Peripheral blood smear.
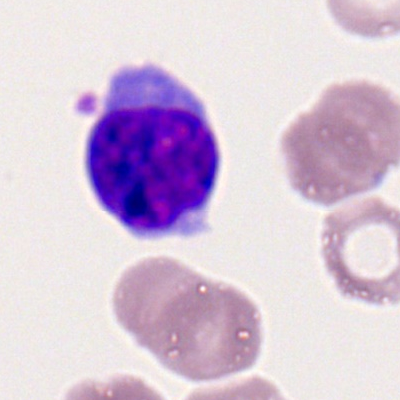

This is a lymphocyte.